Bone marrow aspirate smear.
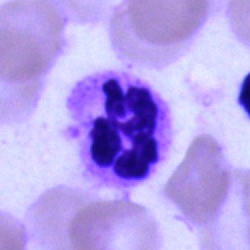 Morphological class — segmented neutrophil.